100× oil immersion, 14.14 px/µm; peripheral blood film
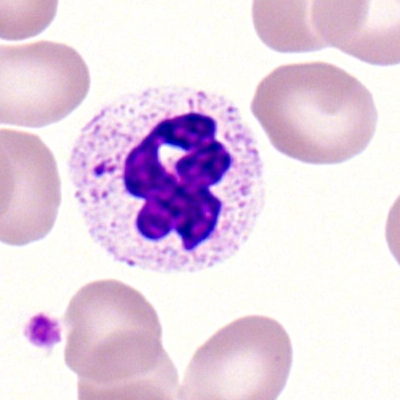

A segmented neutrophil.